Field centered on one cell; peripheral blood smear
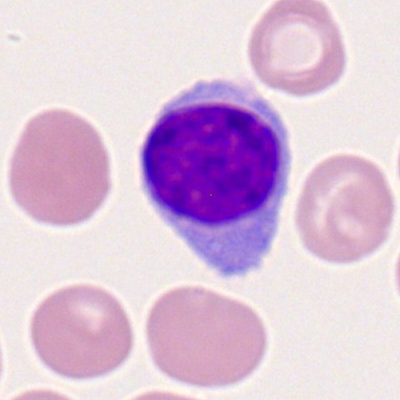
Q: What cell is this?
A: A lymphocyte.